Bone marrow smear — 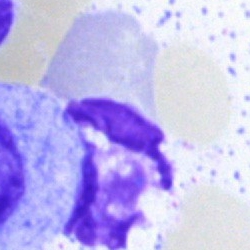
Morphology consistent with an artefact.